Peripheral blood smear.
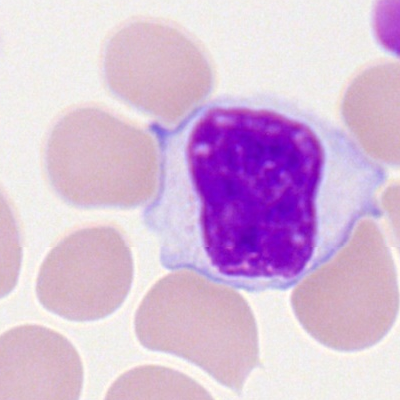 Classification = lymphocyte.